Brightfield, 100× oil-immersion objective · peripheral blood smear · Romanowsky-type stain
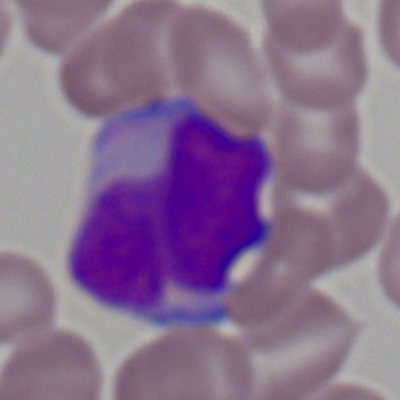
Q: What type of cell is this?
A: A myeloblast.